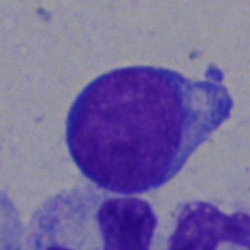 Specimen: bone marrow aspirate smear.
Classification: lymphocyte.